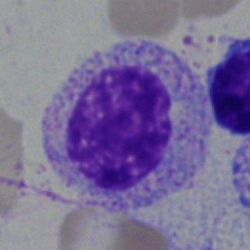The cell is myelocyte.